Peripheral blood film. Automated cell imaging (CellaVision DM96): 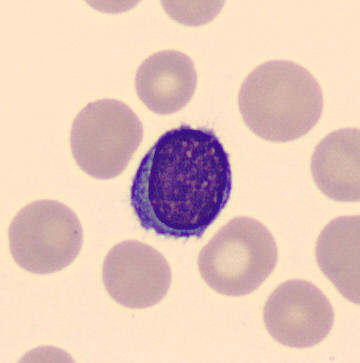Q: What is shown here?
A: This is a lymphocyte.